Bone marrow aspirate smear.
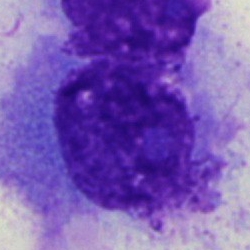
Morphological class: artifact.